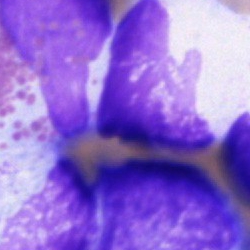 Single-cell crop from a bone marrow smear: unidentifiable cell.